Bone marrow aspirate smear: 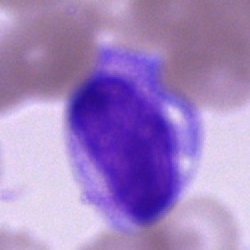
An unidentifiable cell.